250×250 · bone marrow aspirate smear
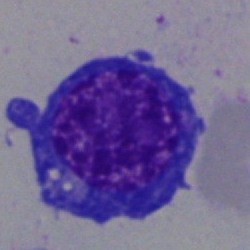 Specimen: bone marrow smear.
Morphological class: nucleated red blood cell.
Lineage: erythroid.